Bone marrow aspirate smear — 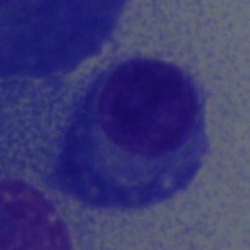 Morphology — plasmacyte.